Bone marrow smear. 250×250 px.
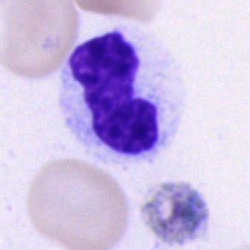

Q: Identify the cell.
A: It is a neutrophil (segmented).